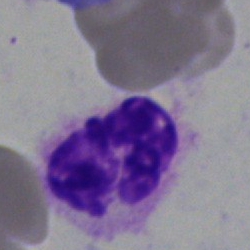
The cell is artefact.